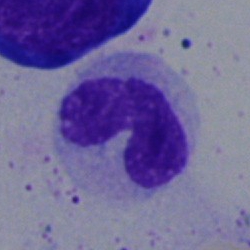
Morphology → band-form neutrophil.